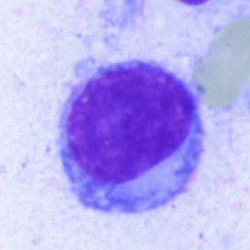{"cell_type": "hairy cell"}